Bone marrow aspirate smear; brightfield microscopy, 40× oil immersion; MGG-stained.
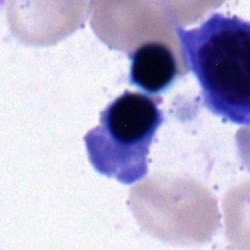

Erythroblast.